Field centered on one cell · bone marrow aspirate smear: 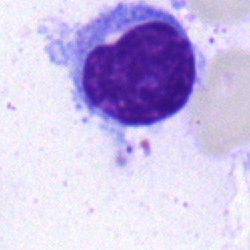

Cell at the center identified as a lymphocyte.